Bone marrow aspirate smear
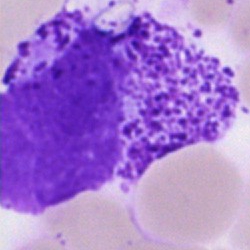

The cell shown is an artifact.